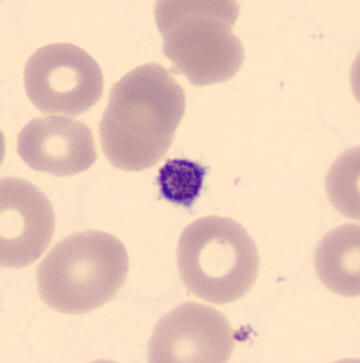
Acquisition: Peripheral blood smear; 360 by 363 pixels.

Morphology — thrombocyte.